Bone marrow aspirate smear. Image size 250×250 — 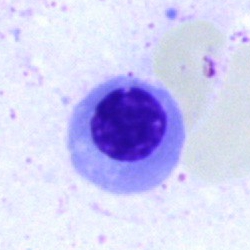The morphological class is nucleated red cell.